Bone marrow aspirate smear; image size 250×250; May-Grünwald-Giemsa/Pappenheim stain:
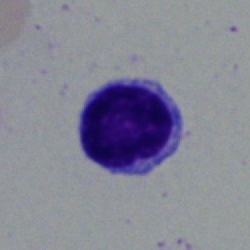 Classification: lymphocyte.